Bone marrow smear.
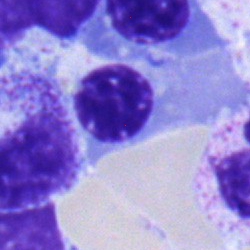
Normoblast.